Bone marrow aspirate smear:
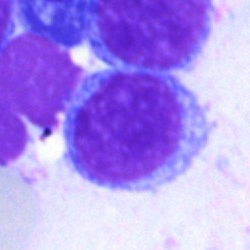
The cell is lymphocyte.